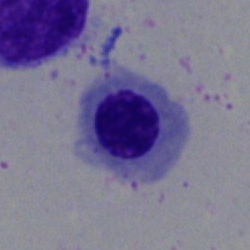

Cell: nucleated red cell.